Bone marrow smear. 250×250: 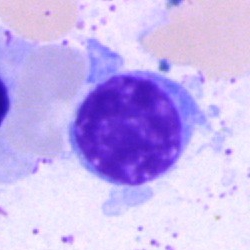
Morphology — lymphocyte.